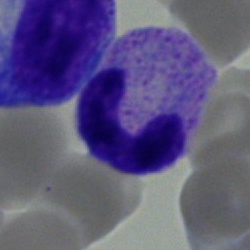A band-form neutrophil on a bone marrow smear.